Bone marrow smear: 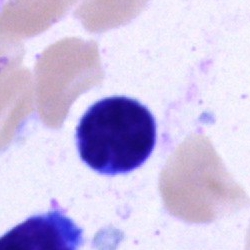
Classification = lymphocyte.